Bone marrow smear — 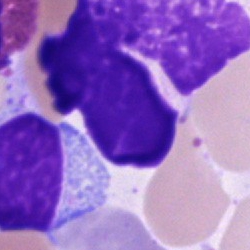 Morphological class: artifact.